Bone marrow aspirate smear.
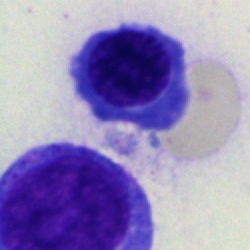A nucleated red cell.